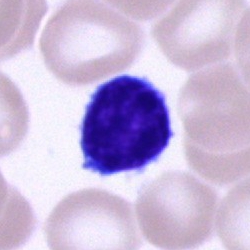The cell shown is a lymphocyte.